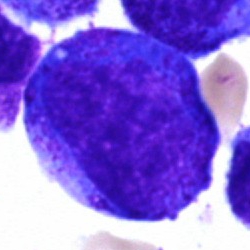
Bone marrow aspirate smear, cell at the center — progranulocyte.